Bone marrow smear; MGG-stained
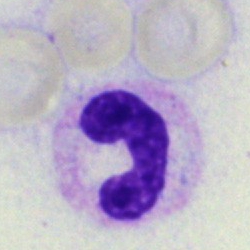Cell type — stab cell.